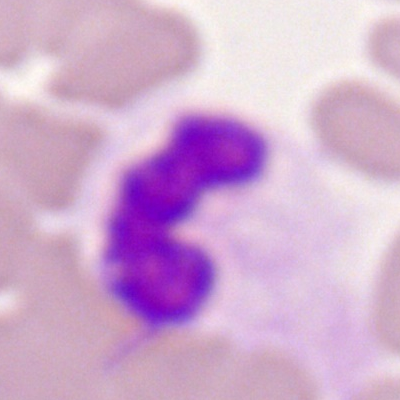
Cell type = polymorphonuclear neutrophil.